Bone marrow smear · 250 by 250 pixels · Pappenheim-stained:
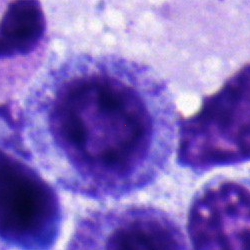 Q: What cell is this?
A: It is a myelocyte.